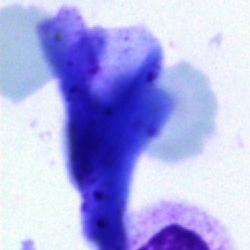 An artifact on a bone marrow smear.